Bone marrow smear.
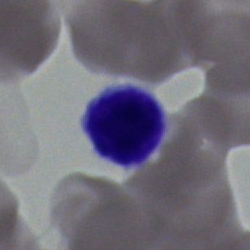
A lymphocyte.